Bone marrow aspirate smear — 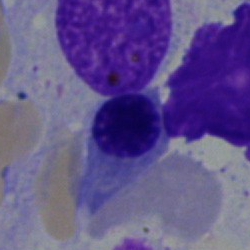

Morphological class = normoblast.